Peripheral blood film:
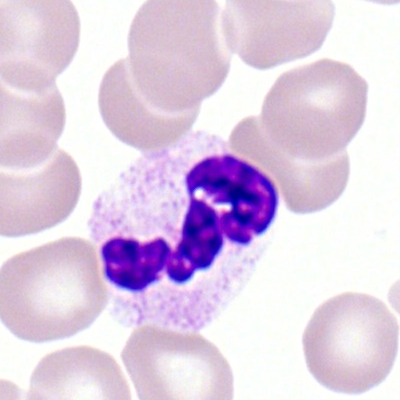

Cell at the center identified as a segmented neutrophil.